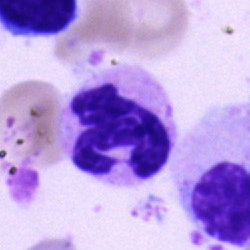Cell type — segmented neutrophil.